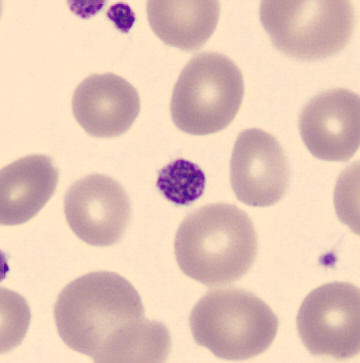 Peripheral blood smear · CellaVision DM96.

Classification = thrombocyte.